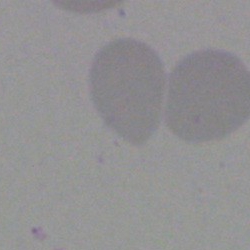
Morphological class — artefact.